Bone marrow aspirate smear: 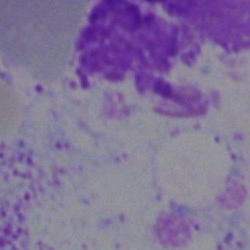

Artefact.